Bone marrow smear · field centered on one cell: 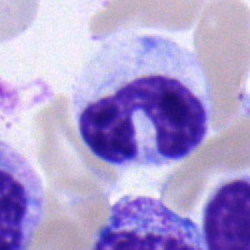
{"cell_type": "band-form neutrophil", "lineage": "myeloid"}